Bone marrow aspirate smear — 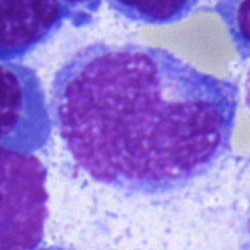Specimen: bone marrow smear.
Cell type: monocyte.